Bone marrow aspirate smear. 250×250 px.
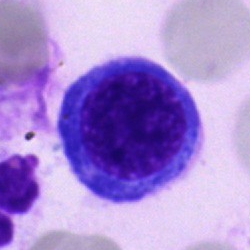Morphology — nucleated red cell.